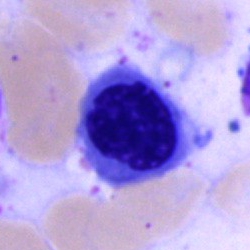

Cell = normoblast.